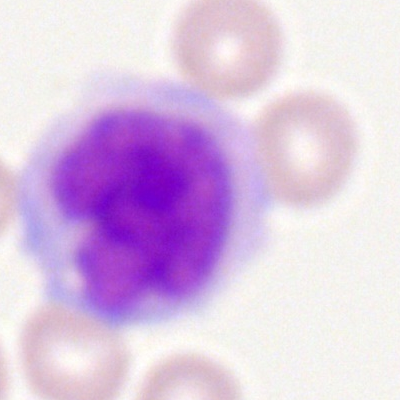

Specimen: peripheral blood smear.
Classification: monocyte.
Lineage: myeloid.